Bone marrow aspirate smear — 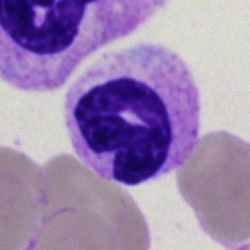Q: Which cell type is shown here?
A: Polymorphonuclear neutrophil.